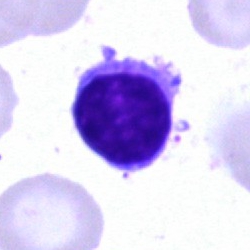Q: What is shown here?
A: A lymphocyte.